Peripheral blood smear.
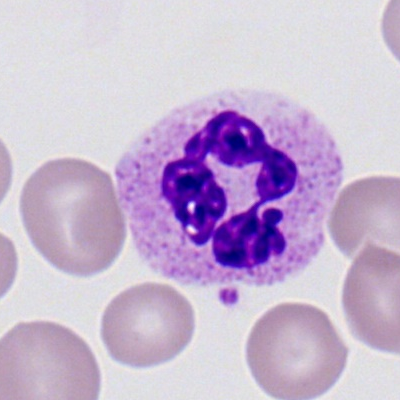
Morphology consistent with a polymorphonuclear neutrophil.